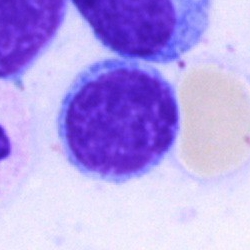
The cell is lymphocyte.